Bone marrow smear — 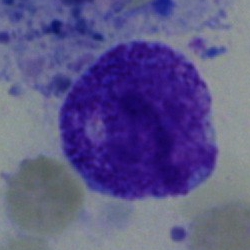Specimen: bone marrow smear.
Classification: promyelocyte.
Lineage: myeloid.